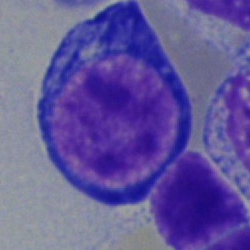 Classification: pronormoblast.